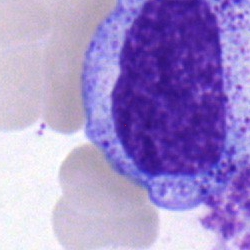
Specimen: bone marrow aspirate smear.
Cell: myelocyte.
Lineage: myeloid.